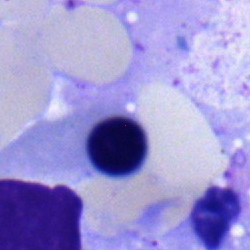 Specimen: bone marrow aspirate smear.
Cell: erythroblast.